Peripheral blood film · cropped around one cell · image size 400×400:
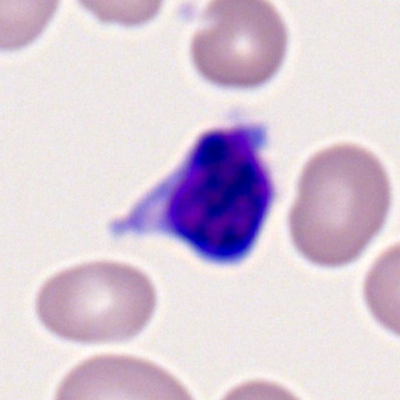

Morphology → typical lymphocyte.